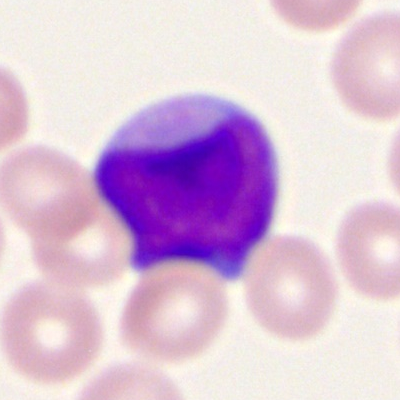 Cell at the center identified as a myeloid blast.